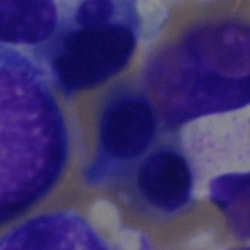Morphology → normoblast.